Bone marrow smear; May-Grünwald-Giemsa stain.
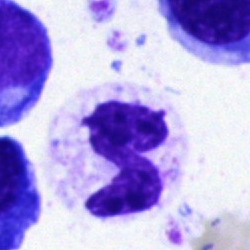
Showing a polymorphonuclear neutrophil.